May-Grünwald-Giemsa/Pappenheim stain · bone marrow aspirate smear.
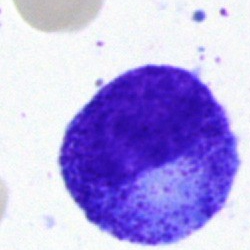
Morphology — promyelocyte.